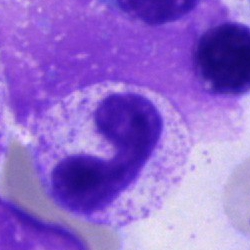{"cell_type": "neutrophil (band)", "lineage": "myeloid"}